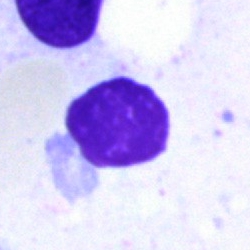 Q: What is shown here?
A: This is an artefact.